250×250 px · field centered on one cell · bone marrow smear:
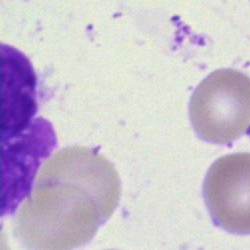 Morphological class = artifact.